250×250. Bone marrow aspirate smear: 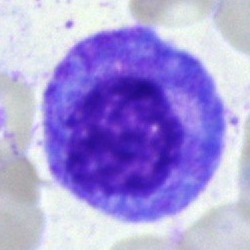
The cell shown is a promyelocyte.